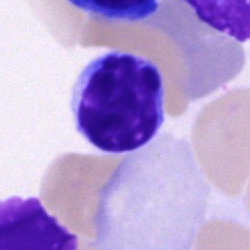 Specimen: bone marrow aspirate smear.
Cell: lymphocyte.